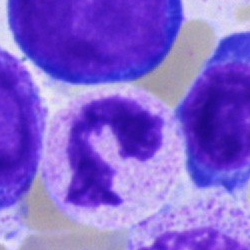 Morphology — neutrophil (segmented).